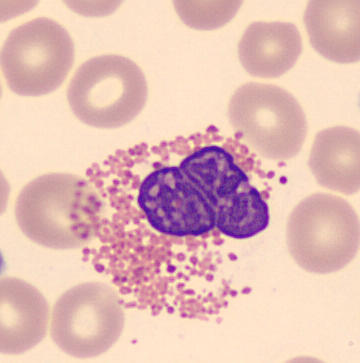

Single-cell crop from a peripheral blood smear: eosinophilic granulocyte.